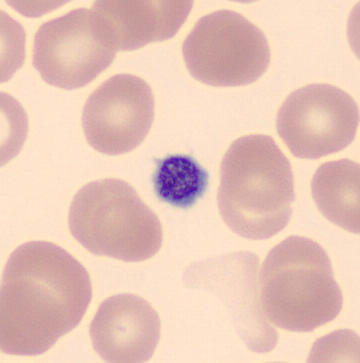
Preparation: Peripheral blood film.
Identified as a platelet (thrombocyte).